Romanowsky-type stain · peripheral blood film: 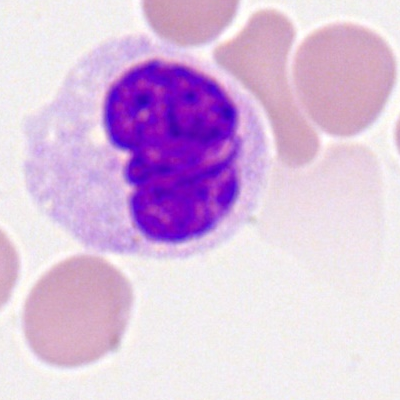 Monocyte.